Bone marrow aspirate smear · image size 250×250: 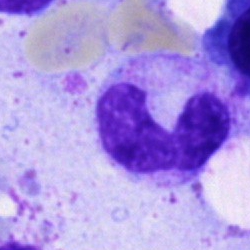

A band-form neutrophil.